Bone marrow smear. Field centered on one cell:
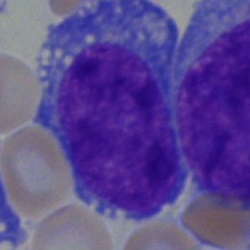

Morphology consistent with a blast.